Bone marrow aspirate smear — 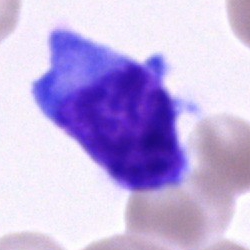
Morphology consistent with a blast.